Bone marrow smear — 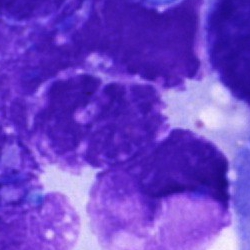
Q: What is shown here?
A: An artifact.